Bone marrow aspirate smear: 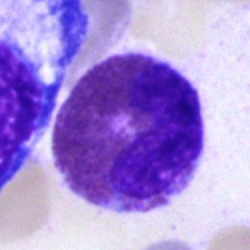The cell shown is an eosinophil.